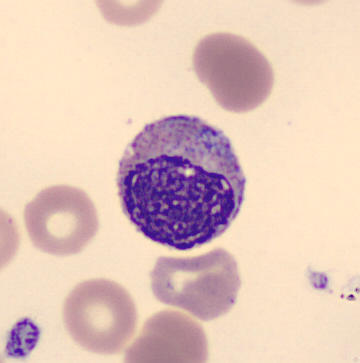
Peripheral blood smear. May Grünwald-Giemsa stain. Single-cell crop.

Cell at the center identified as a myelocyte.